Bone marrow aspirate smear
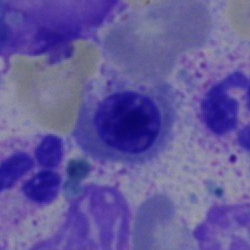 Morphology consistent with a normoblast.